Bone marrow smear — 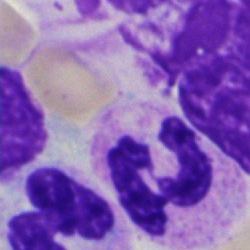 Cell at the center identified as a segmented neutrophil.